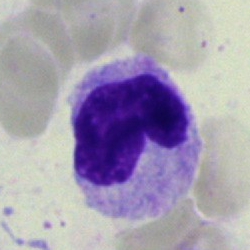

Showing a band-form neutrophil.